May-Grünwald-Giemsa stain. Bone marrow smear
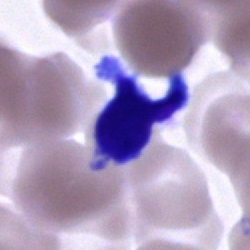
Impression → unidentifiable cell.